250×250 · MGG-stained · bone marrow aspirate smear:
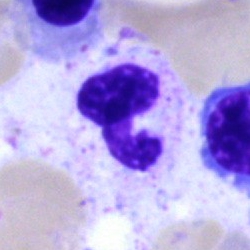A neutrophil (segmented).